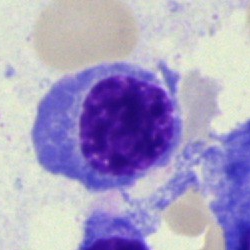A nucleated red blood cell on a bone marrow smear.